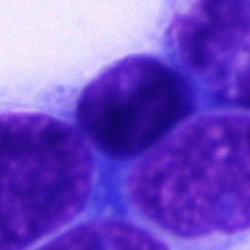
Showing an unidentifiable cell.